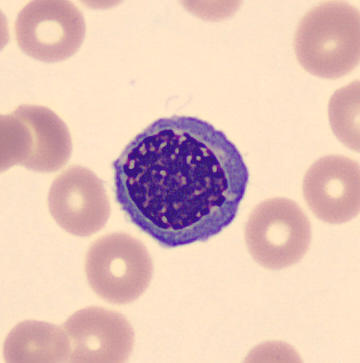 Erythroblast.